Bone marrow aspirate smear.
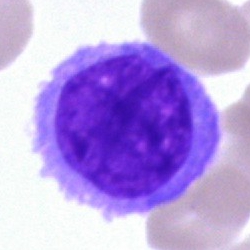 The classification is blast cell.